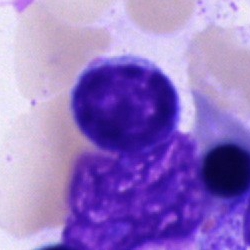
Cell: lymphocyte.